Bone marrow aspirate smear:
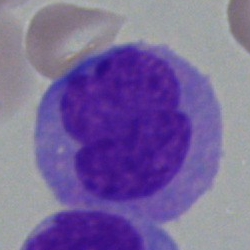

Morphology — monocyte.